Bone marrow aspirate smear: 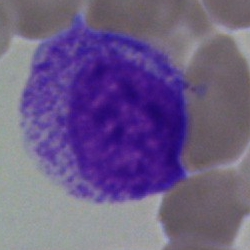
Impression — promyelocyte.